Bone marrow smear:
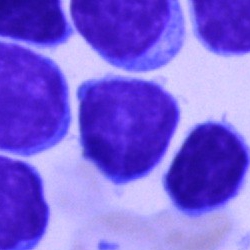
A lymphocyte.